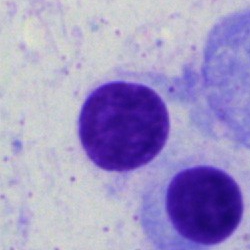
Bone marrow smear showing a plasma cell.